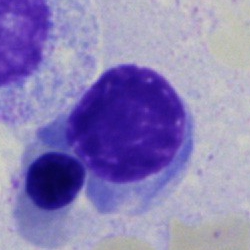 Specimen: bone marrow aspirate smear.
Classification: lymphocyte.
Lineage: lymphoid.